Peripheral blood smear; Romanowsky-stained — 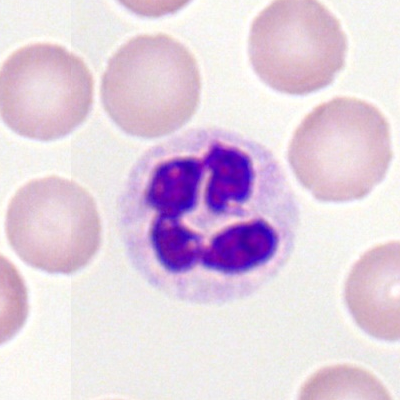

Specimen: peripheral blood film.
Cell: segmented neutrophil.